Bone marrow aspirate smear; single-cell crop
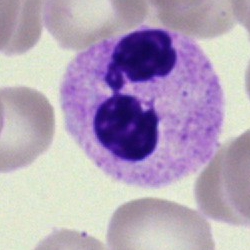
Q: What cell is this?
A: It is a polymorphonuclear neutrophil.